Cropped around one cell · bone marrow aspirate smear · 250×250 px:
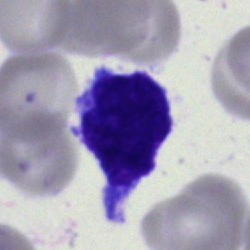
Blast cell.